Bone marrow smear — 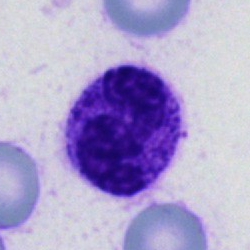
Neutrophil (segmented).